Bone marrow smear: 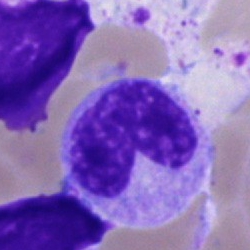

Impression → metamyelocyte.